Bone marrow aspirate smear
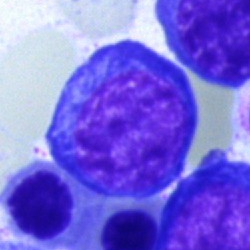 Cell — nucleated red cell.